Bone marrow smear: 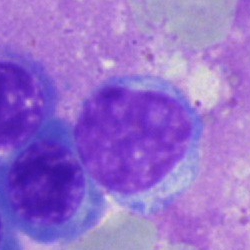The cell type is lymphocyte.